Bone marrow aspirate smear — 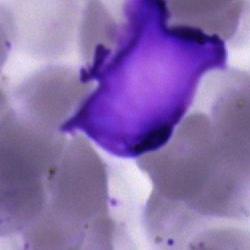

{"cell_type": "artefact"}